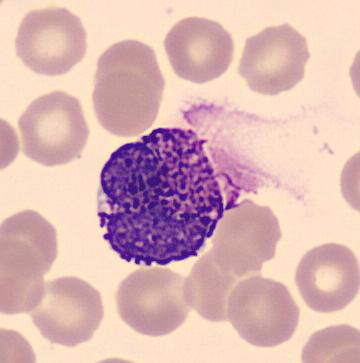

The cell shown is a basophil.
Acquisition: Single-cell crop · peripheral blood smear · automated cell imaging (CellaVision DM96).